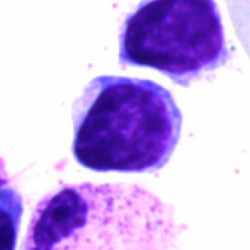 Q: What cell is this?
A: A lymphocyte.